40× oil immersion · bone marrow aspirate smear · May-Grünwald-Giemsa stain:
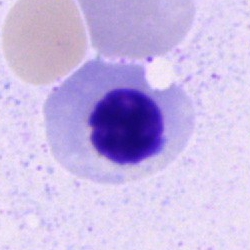This is an erythroblast.